Peripheral blood smear:
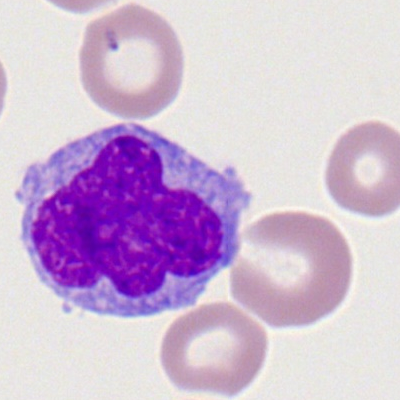 Monocyte.